Brightfield microscopy, 40× oil immersion; bone marrow aspirate smear:
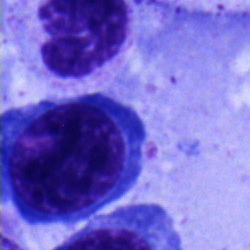
Showing a promyelocyte.